250 by 250 pixels. Bone marrow smear.
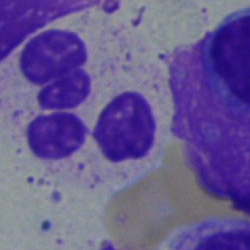
Impression — polymorphonuclear neutrophil.